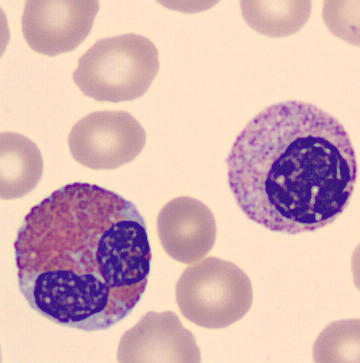 Acquisition: MGG-stained · peripheral blood smear.
Q: Identify the cell.
A: Eosinophil.